Cell of interest centered in the field. Bone marrow smear:
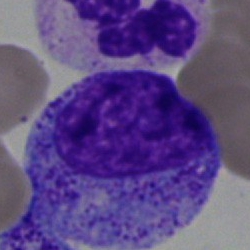

A band-form neutrophil.